Bone marrow aspirate smear:
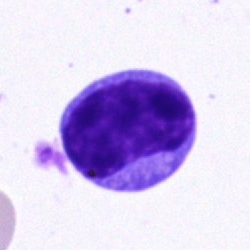

Q: What is the morphological classification of this cell?
A: It is a lymphocyte.